May-Grünwald-Giemsa stain; bone marrow smear
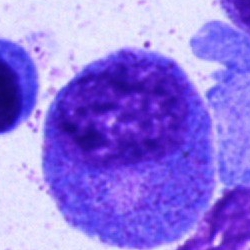 A promyelocyte.